Peripheral blood film.
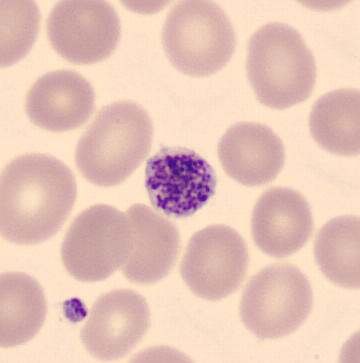

Platelet.